Peripheral blood film; 100× oil immersion, 14.14 px/µm; single-cell crop
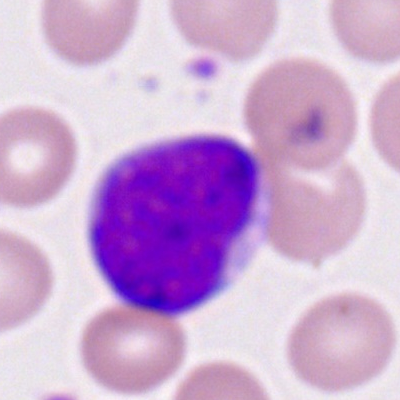Q: What type of cell is this?
A: Myeloblast.